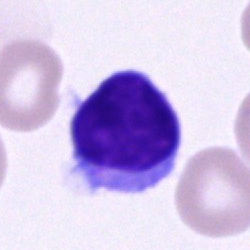Q: Identify the cell.
A: A lymphocyte.